Bone marrow aspirate smear; cropped around one cell:
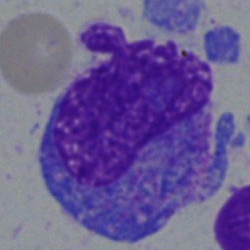Specimen: bone marrow aspirate smear.
Cell type: blast.